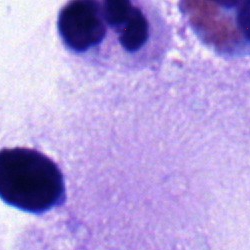

Q: Identify the cell.
A: A neutrophil (segmented).